May-Grünwald-Giemsa/Pappenheim stain; bone marrow smear — 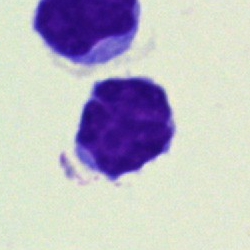 Morphology consistent with a lymphocyte.